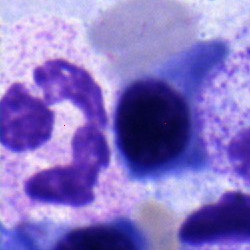
Morphology → myelocyte.